Cropped around one cell. Bone marrow smear:
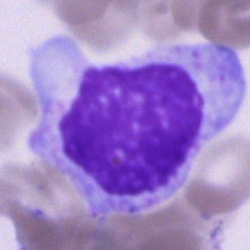

Morphology consistent with an unidentifiable cell.